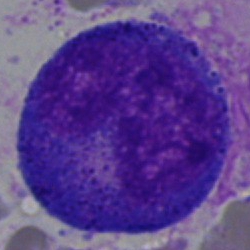 Cell type = progranulocyte.